Bone marrow smear — 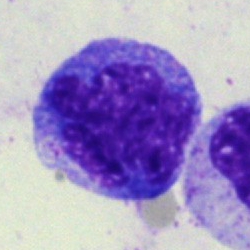

This is a monocyte.